Bone marrow aspirate smear
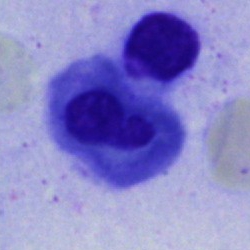

Morphology → erythroblast.